Bone marrow aspirate smear: 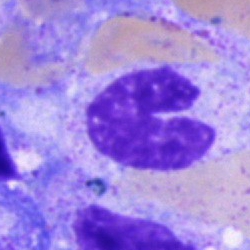Showing a neutrophil (band).